250 by 250 pixels. Bone marrow smear. 40× oil immersion.
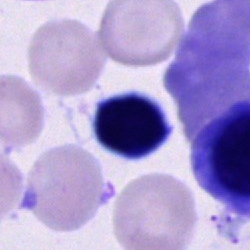 This is an unidentifiable cell.